Peripheral blood smear
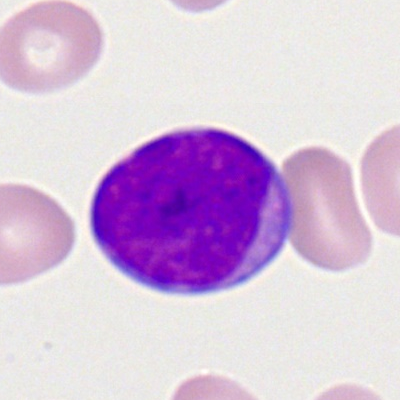 The cell shown is a myeloid blast.